Bone marrow smear: 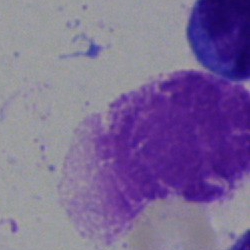This is an artifact.